Bone marrow aspirate smear:
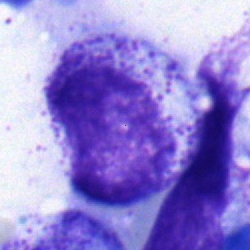 Cell type = myelocyte.